Bone marrow aspirate smear.
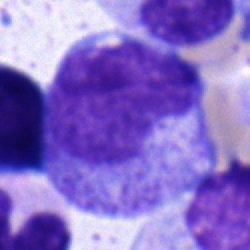

Q: What type of cell is this?
A: Metamyelocyte.